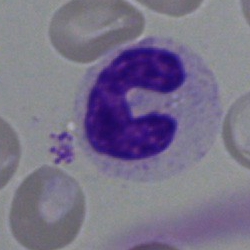
Showing a segmented neutrophil.